Bone marrow aspirate smear · 40× objective, oil immersion.
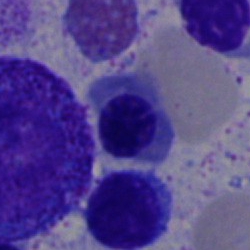

The cell type is nucleated red blood cell.